Bone marrow smear:
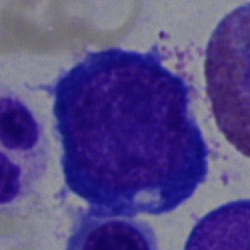 The cell shown is a proerythroblast.